Bone marrow smear; MGG-stained — 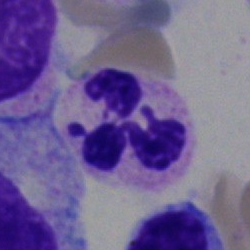

Neutrophil (segmented).